Bone marrow smear — 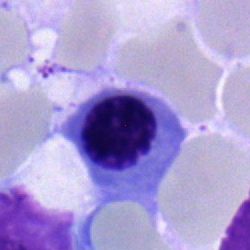Q: What type of cell is this?
A: This is a nucleated red blood cell.